Bone marrow aspirate smear:
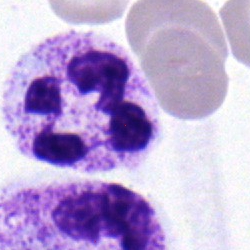

Cell at the center identified as a segmented neutrophil.